Bone marrow smear. 250×250 px. Brightfield, 40× oil-immersion objective
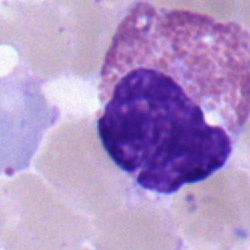
Specimen: bone marrow aspirate smear.
Cell type: eosinophil.
Lineage: myeloid.